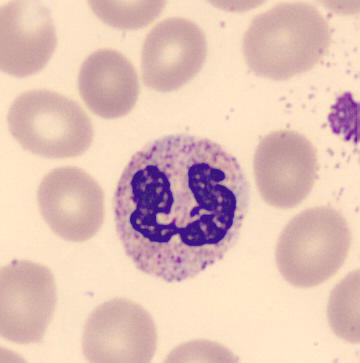 Preparation: Peripheral blood smear.
A neutrophil (segmented).